Bone marrow smear: 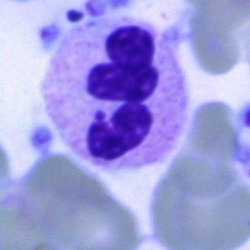

Specimen: bone marrow smear.
Cell type: neutrophil (segmented).
Lineage: myeloid.